Bone marrow aspirate smear — 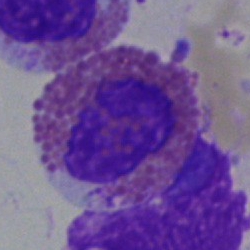 Showing an eosinophil.